Bone marrow smear · brightfield microscopy, 40× oil immersion · field centered on one cell
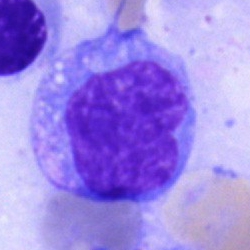 Showing a monocyte.